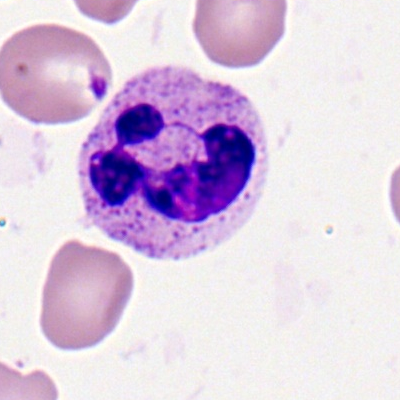 The cell type is neutrophil (segmented).